250 by 250 pixels; bone marrow smear — 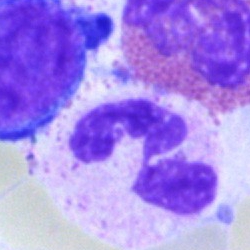
Polymorphonuclear neutrophil.